Bone marrow aspirate smear:
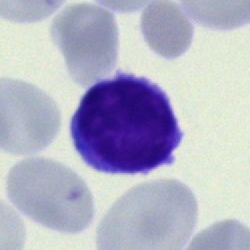Q: What is shown here?
A: It is a lymphocyte.